Bone marrow smear.
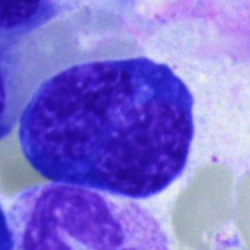 A nucleated red cell.